Image size 250×250; bone marrow smear; brightfield, 40× oil-immersion objective:
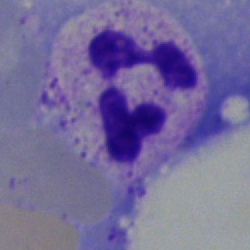 Q: What is shown here?
A: A segmented neutrophil.